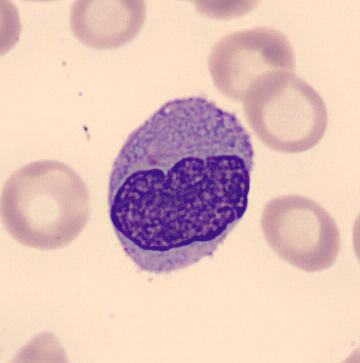

Q: What is shown here?
A: It is a monocyte.